Bone marrow aspirate smear.
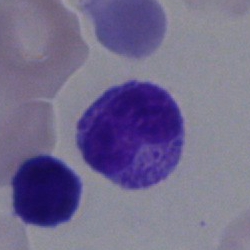 Cell type — metamyelocyte.